Bone marrow smear · May-Grünwald-Giemsa stain: 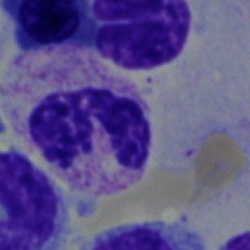 Morphological class — segmented neutrophil.